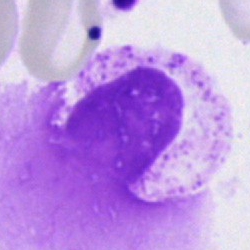Morphology — artifact.